Bone marrow smear:
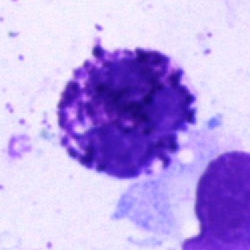 The cell type is basophil.